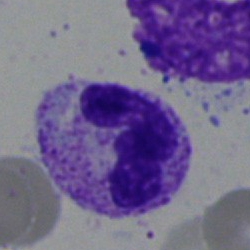 Q: What is shown here?
A: A neutrophil (segmented).